250 by 250 pixels. Bone marrow smear:
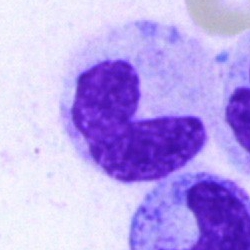

Q: What type of cell is this?
A: It is a neutrophil (band).